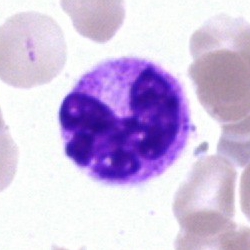

Q: Identify the cell.
A: A segmented neutrophil.